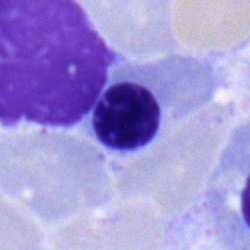 {"cell_type": "nucleated red blood cell", "lineage": "erythroid"}